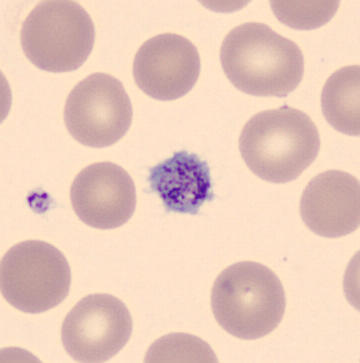Specimen: peripheral blood film.
Classification: platelet.